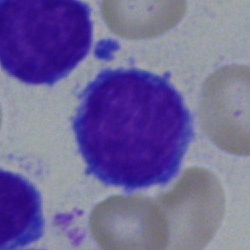The cell shown is a lymphocyte.